Bone marrow aspirate smear — 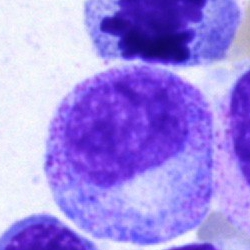
Q: What type of cell is this?
A: A myelocyte.